Bone marrow aspirate smear — 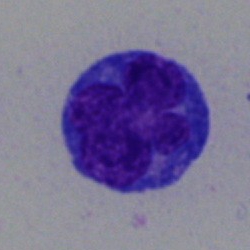
Specimen: bone marrow smear.
Cell type: blast.